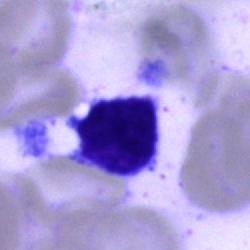Impression → lymphocyte.